Brightfield microscopy, 40× oil immersion · bone marrow aspirate smear — 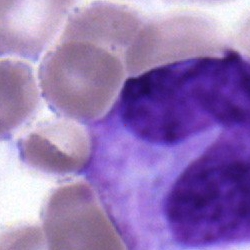Showing a monocyte.